250×250. Bone marrow smear:
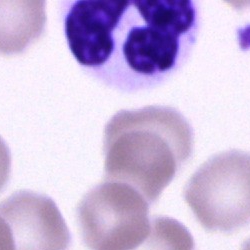

Specimen: bone marrow aspirate smear.
Cell: polymorphonuclear neutrophil.